250×250 px; brightfield, 40× oil-immersion objective; bone marrow aspirate smear — 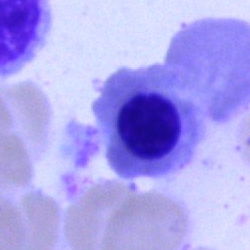Cell type: nucleated red cell.